Bone marrow smear. Cell of interest centered in the field.
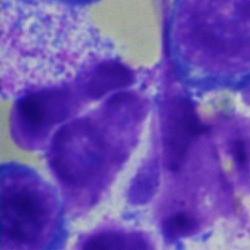

Morphology consistent with an artefact.